Bone marrow aspirate smear: 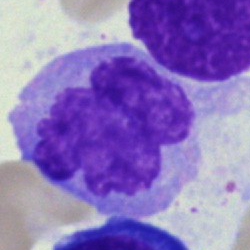
Q: Which cell type is shown here?
A: This is a monocyte.